Peripheral blood smear: 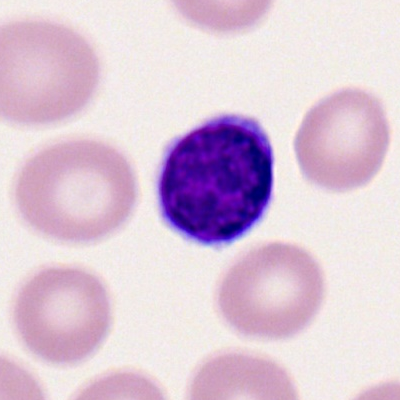 Cell type — lymphocyte.